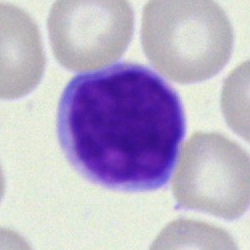Bone marrow smear showing a lymphocyte.